Bone marrow aspirate smear. Pappenheim-stained — 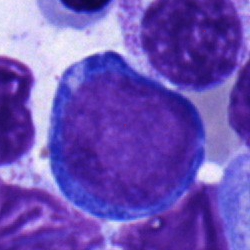 The cell type is proerythroblast.